Bone marrow smear
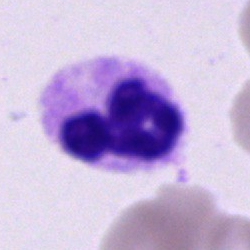Morphology consistent with a neutrophil (segmented).